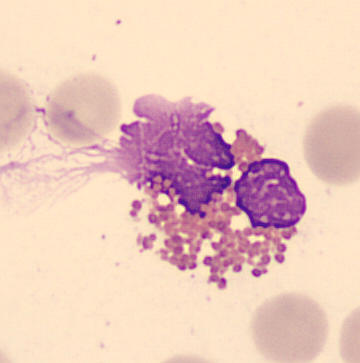
Showing an eosinophil.